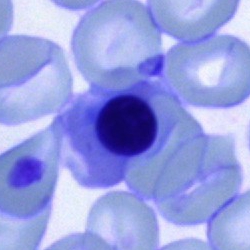

Bone marrow aspirate smear, cell at the center — nucleated red cell.